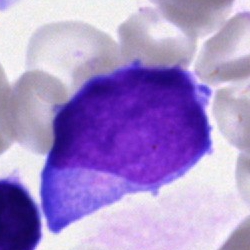The cell is blast.